Image size 360×363 · peripheral blood smear · CellaVision DM96 digital cell image.
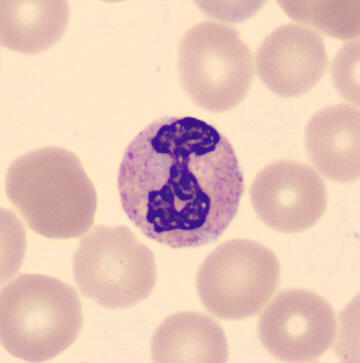A segmented neutrophil.